Bone marrow aspirate smear.
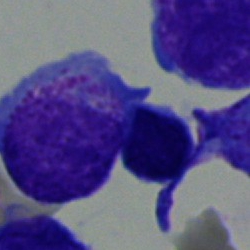 Showing a progranulocyte.